Bone marrow smear · Pappenheim-stained.
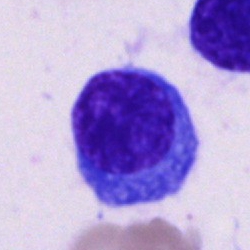Q: What is the morphological classification of this cell?
A: Plasma cell.